Bone marrow aspirate smear; 250×250; Pappenheim-stained: 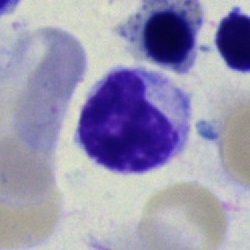Cell type — lymphocyte.